Bone marrow smear. 250 by 250 pixels
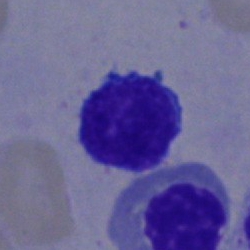

Q: What type of cell is this?
A: It is a lymphocyte.